Bone marrow aspirate smear
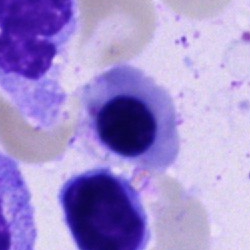
Specimen: bone marrow aspirate smear.
Morphological class: nucleated red blood cell.